Bone marrow smear
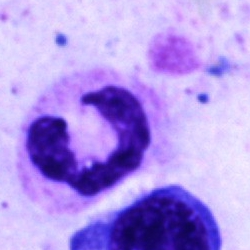 The classification is segmented neutrophil.